Bone marrow aspirate smear. 250×250. May-Grünwald-Giemsa stain.
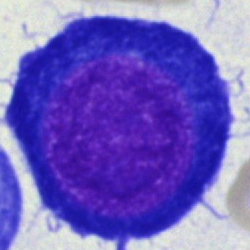

This is a proerythroblast.